Bone marrow aspirate smear — 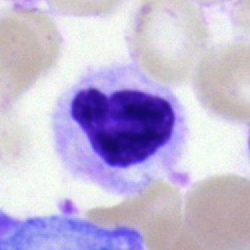

Morphology consistent with a polymorphonuclear neutrophil.